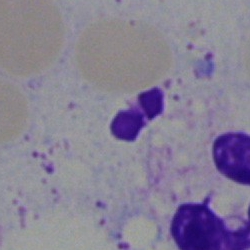

Cell at the center identified as an artefact.